Bone marrow smear: 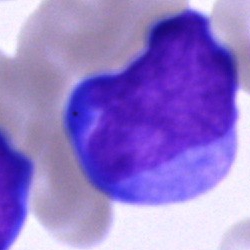

Cell at the center identified as a blast.